Bone marrow aspirate smear. Cropped around one cell: 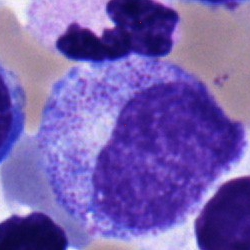
The cell shown is a myelocyte.